Bone marrow aspirate smear. May-Grünwald-Giemsa/Pappenheim stain. Field centered on one cell
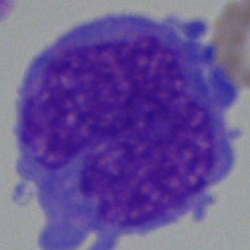
Morphology — monocyte.